Bone marrow aspirate smear
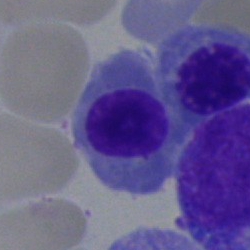 Showing a nucleated red cell.